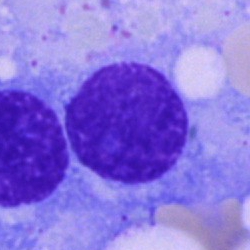

Q: What is the morphological classification of this cell?
A: This is a plasma cell.